Bone marrow aspirate smear. 250 by 250 pixels. Pappenheim-stained.
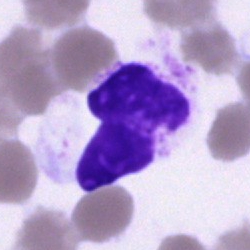A neutrophil (segmented).